Pappenheim-stained · cell of interest centered in the field · bone marrow smear
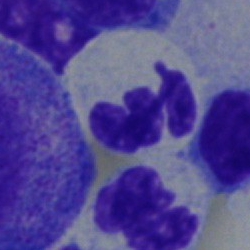Impression — segmented neutrophil.